Bone marrow smear — 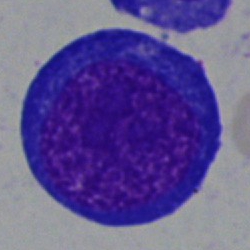
Classification: proerythroblast.